Bone marrow aspirate smear: 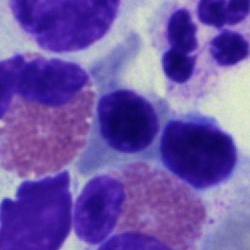 Morphological class: eosinophil.